MGG-stained; bone marrow smear; 40× objective, oil immersion.
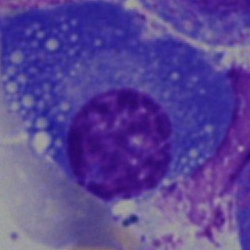 Specimen: bone marrow aspirate smear.
Morphological class: plasma cell.